Bone marrow aspirate smear: 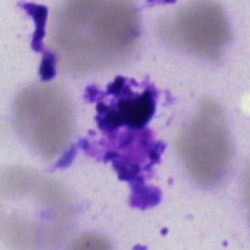 {"cell_type": "artefact"}